Bone marrow smear:
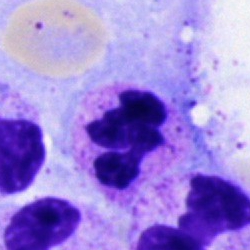

Impression — neutrophil (segmented).